Bone marrow aspirate smear: 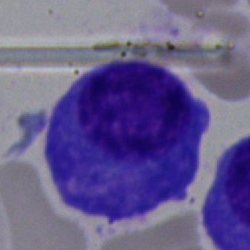
Plasmacyte.